Bone marrow smear:
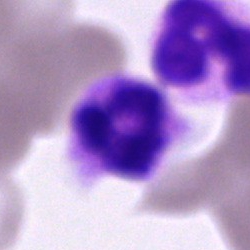
Q: What type of cell is this?
A: Neutrophil (segmented).